Peripheral blood film. 400×400 px
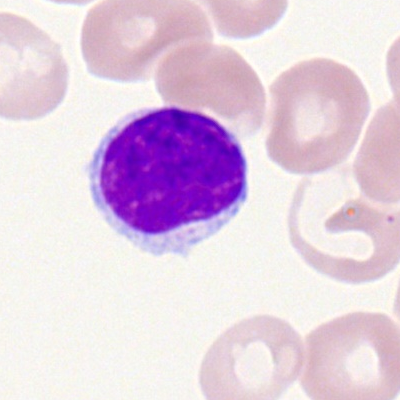

Showing a typical lymphocyte.